Peripheral blood film — 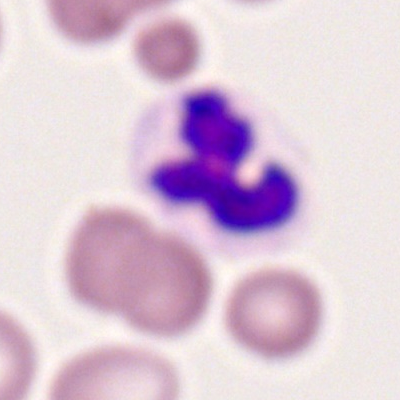

Q: What type of cell is this?
A: Polymorphonuclear neutrophil.